Bone marrow aspirate smear. Brightfield, 40× oil-immersion objective. Cropped around one cell.
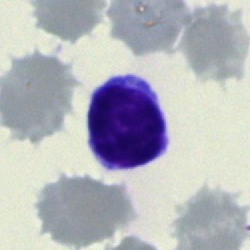
Specimen: bone marrow aspirate smear.
Cell type: lymphocyte.